Bone marrow aspirate smear — 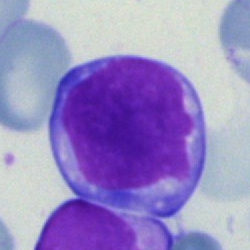Morphology consistent with a lymphocyte.